Peripheral blood smear.
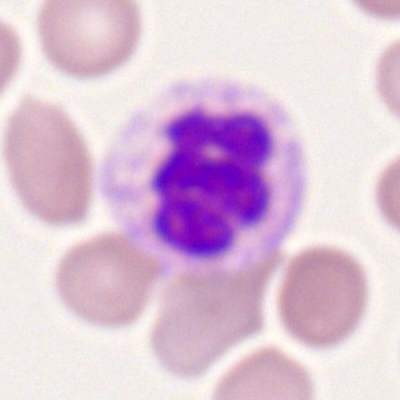

Specimen: peripheral blood film.
Cell type: polymorphonuclear neutrophil.